Bone marrow aspirate smear.
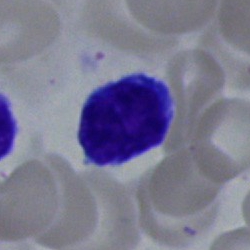Specimen: bone marrow smear.
Cell: lymphocyte.
Lineage: lymphoid.